Bone marrow aspirate smear: 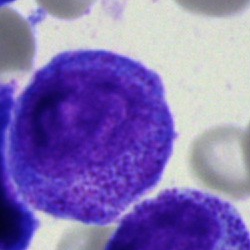Specimen: bone marrow smear.
Cell type: promyelocyte.
Lineage: myeloid.